Bone marrow smear:
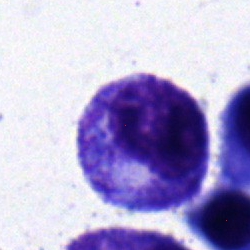This is a myelocyte.